250×250 · bone marrow aspirate smear · 40× oil immersion: 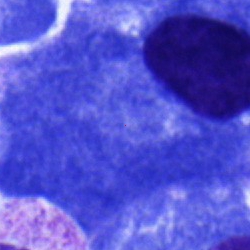
Q: What cell is this?
A: This is a plasma cell.